Bone marrow aspirate smear. 40× objective, oil immersion:
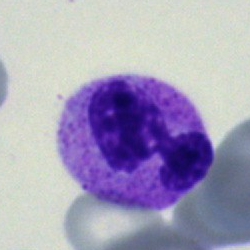 Morphology — segmented neutrophil.